Bone marrow aspirate smear; May-Grünwald-Giemsa stain
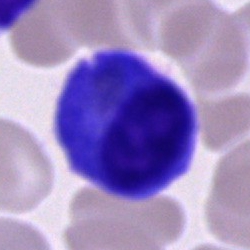 A plasma cell.